Bone marrow aspirate smear
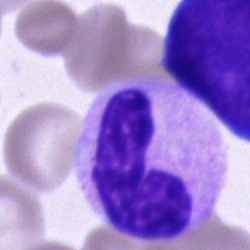
Morphological class: band-form neutrophil.